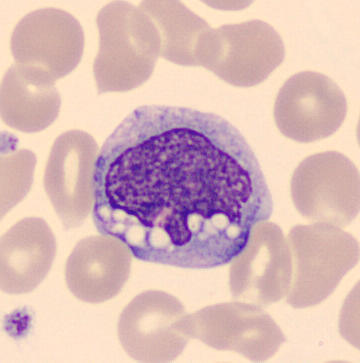

From a peripheral blood smear: a monocyte.